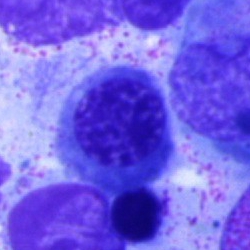

Q: What is the morphological classification of this cell?
A: Nucleated red blood cell.